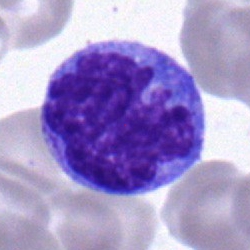 Showing a monocyte.